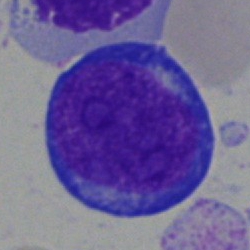Morphology consistent with a pronormoblast.